Bone marrow aspirate smear:
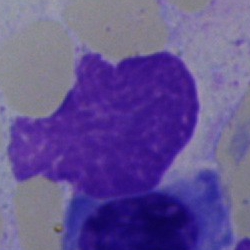 The cell shown is an artefact.